40× objective, oil immersion · bone marrow aspirate smear
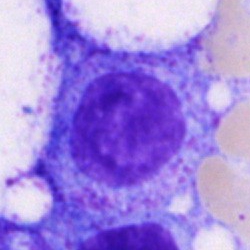
Q: What cell is this?
A: It is a myelocyte.